Bone marrow aspirate smear.
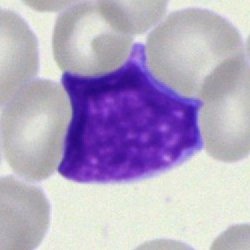 Morphology consistent with a blast cell.